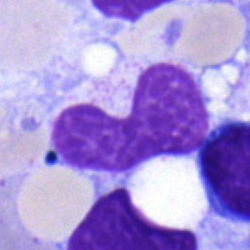

Morphology — band-form neutrophil.